250 by 250 pixels · bone marrow smear · brightfield microscopy, 40× oil immersion: 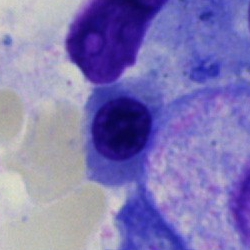
This is a normoblast.